Bone marrow aspirate smear:
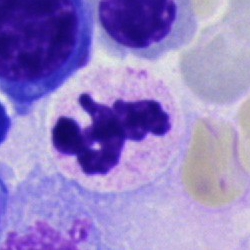
Q: What is the morphological classification of this cell?
A: It is a neutrophil (segmented).